250×250 px. Bone marrow aspirate smear:
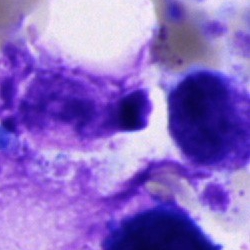 Cell: artifact.